Bone marrow aspirate smear. May-Grünwald-Giemsa/Pappenheim stain
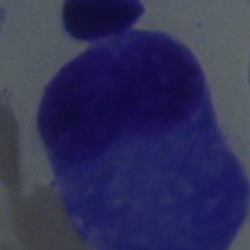
The cell type is plasma cell.